40× objective, oil immersion; bone marrow smear
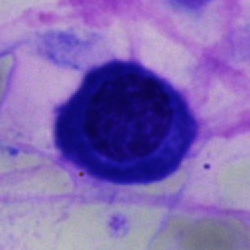

The cell type is plasma cell.